Peripheral blood film: 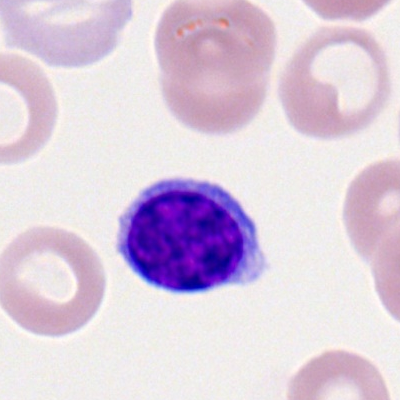The cell shown is a typical lymphocyte.